Bone marrow aspirate smear:
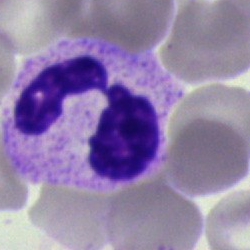

{"cell_type": "neutrophil (segmented)"}